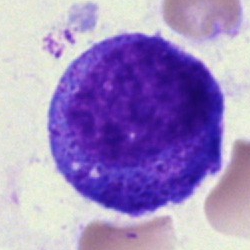 Classification = promyelocyte.